Bone marrow aspirate smear:
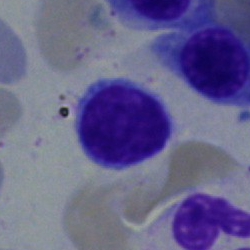The cell type is lymphocyte.